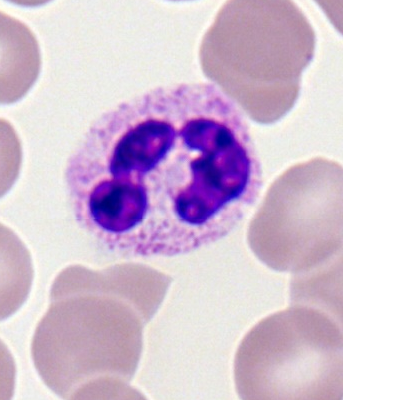Showing a segmented neutrophil.